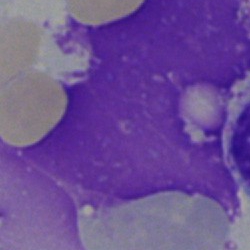 Morphological class — artifact.